May Grünwald-Giemsa stain; peripheral blood smear
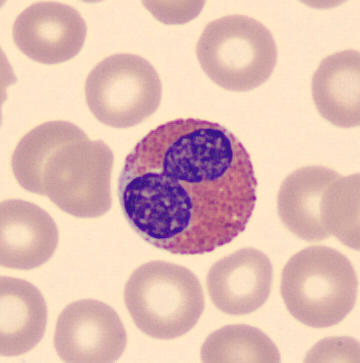
Specimen: peripheral blood film.
Cell type: eosinophil.